Bone marrow aspirate smear; MGG-stained — 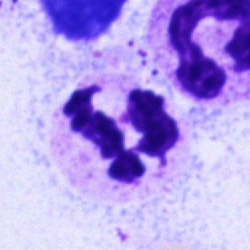

Lymphocyte.